250 by 250 pixels. Brightfield, 40× oil-immersion objective. Bone marrow smear: 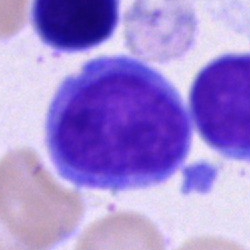This is a blast.